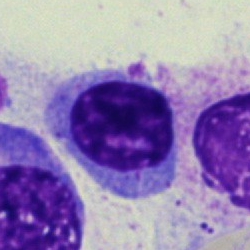
Morphological class = lymphocyte.